Bone marrow aspirate smear; cell of interest centered in the field; brightfield microscopy, 40× oil immersion:
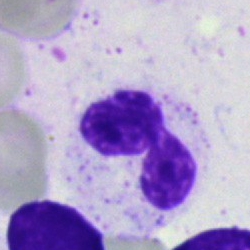The cell shown is a polymorphonuclear neutrophil.